Bone marrow smear; MGG-stained:
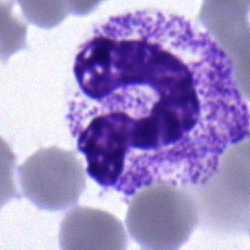

This is a stab cell.